Bone marrow smear.
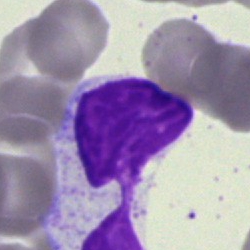

Morphology — artefact.